Bone marrow smear:
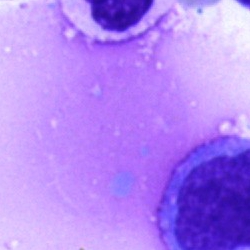

Morphological class = artefact.